Cell of interest centered in the field; brightfield, 40× oil-immersion objective; bone marrow aspirate smear:
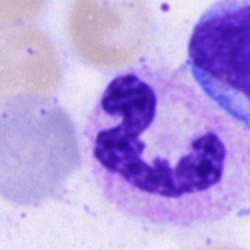

{"cell_type": "neutrophil (segmented)", "lineage": "myeloid"}